Bone marrow aspirate smear — 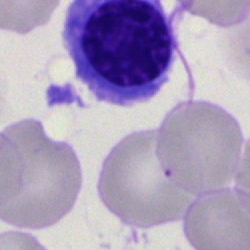 Nucleated red cell.